Bone marrow aspirate smear — 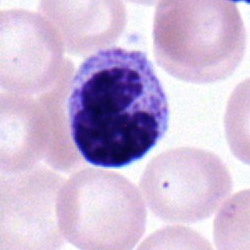 The cell type is segmented neutrophil.